Bone marrow smear
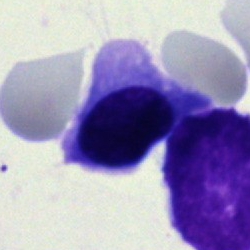 This is a nucleated red blood cell.